250×250 px; bone marrow aspirate smear
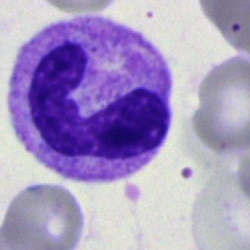Showing a neutrophil (segmented).